Bone marrow aspirate smear
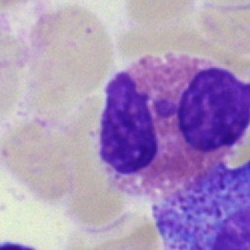

Morphological class = eosinophil.